Bone marrow smear; image size 250×250 — 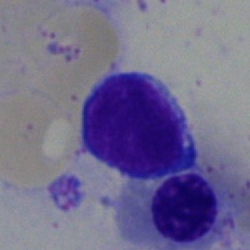

Classification — lymphocyte.